Field centered on one cell · Pappenheim-stained · bone marrow smear:
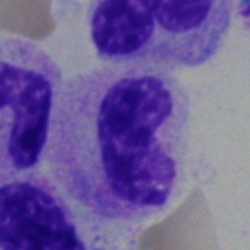
Showing a band-form neutrophil.